Peripheral blood film — 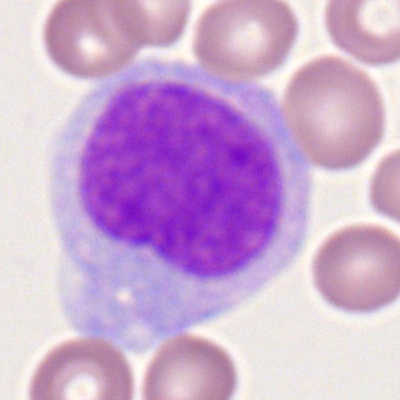Cell at the center identified as a myeloid blast.